Bone marrow smear:
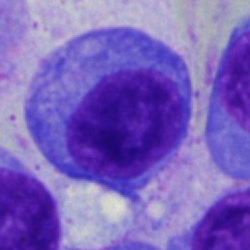
Morphological class = plasmacyte.